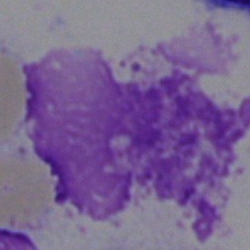Q: What is shown here?
A: Artefact.